Bone marrow aspirate smear: 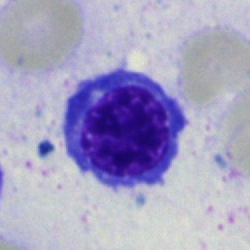

Morphological class — nucleated red cell.